Bone marrow smear.
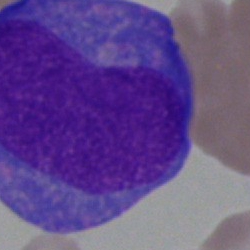
Specimen: bone marrow smear.
Morphological class: blast.